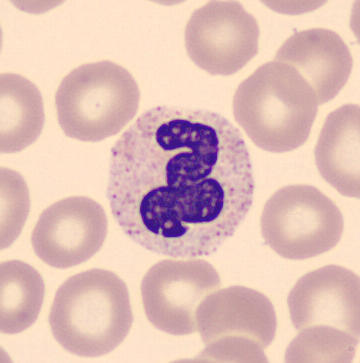 Q: What is shown here?
A: It is a neutrophil (segmented).
Peripheral blood smear.